Brightfield microscopy, 40× oil immersion. Bone marrow smear: 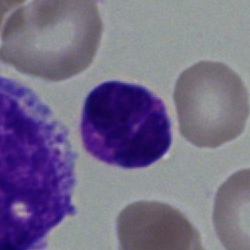Cell type: basophilic granulocyte.